Bone marrow aspirate smear:
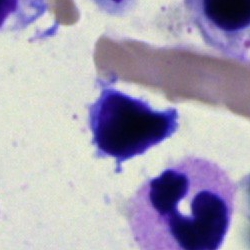Showing an artifact.